Bone marrow smear. Pappenheim-stained:
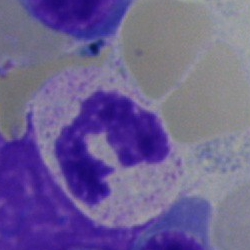Specimen: bone marrow aspirate smear.
Cell: neutrophil (segmented).